Brightfield, 40× oil-immersion objective. Bone marrow smear.
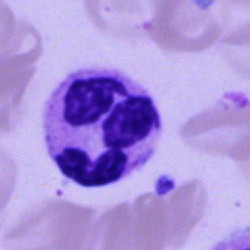Specimen: bone marrow aspirate smear.
Cell type: segmented neutrophil.
Lineage: myeloid.